Bone marrow smear — 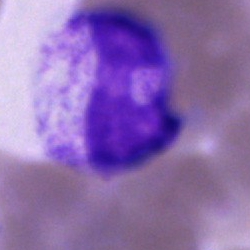

The cell shown is a segmented neutrophil.